Single-cell crop · bone marrow smear · brightfield microscopy, 40× oil immersion: 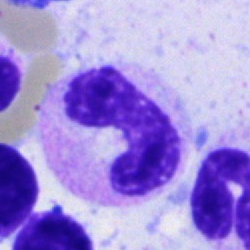 Impression — stab cell.